MGG-stained; cell of interest centered in the field; bone marrow aspirate smear.
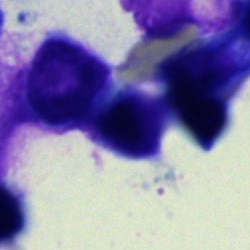 {"cell_type": "artifact"}